Bone marrow aspirate smear.
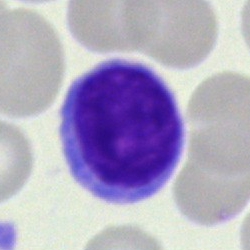
Specimen: bone marrow smear.
Cell: lymphocyte.